Bone marrow aspirate smear — 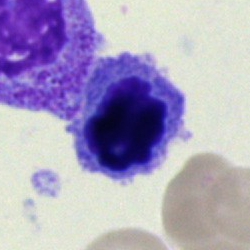

Specimen: bone marrow aspirate smear.
Classification: nucleated red cell.
Lineage: erythroid.